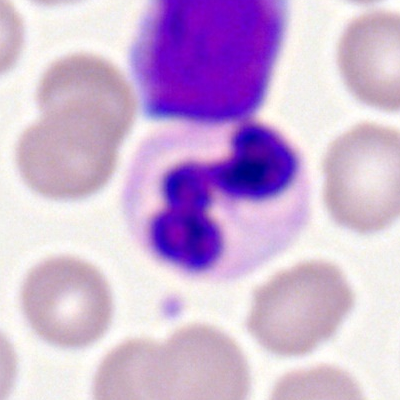 Morphology consistent with a segmented neutrophil.